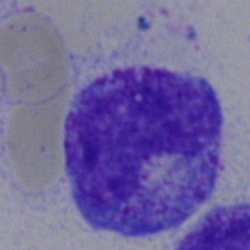 Morphology — metamyelocyte.